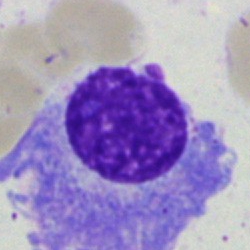Morphology — plasmacyte.